Bone marrow smear · Pappenheim-stained
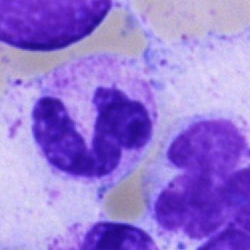

Cell type: polymorphonuclear neutrophil.